Cell of interest centered in the field; bone marrow smear
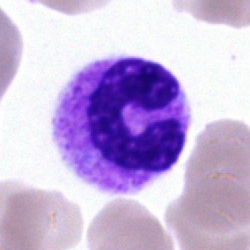
The cell shown is a segmented neutrophil.